Bone marrow aspirate smear — 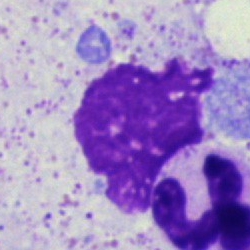 {"cell_type": "artifact"}